Bone marrow smear.
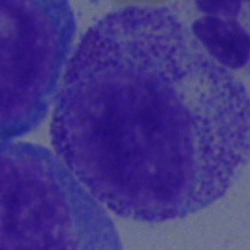

Cell type — promyelocyte.